Bone marrow aspirate smear; May-Grünwald-Giemsa stain: 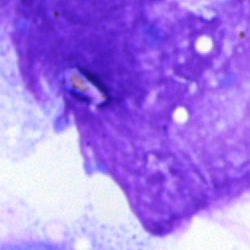Impression — artefact.